Bone marrow smear: 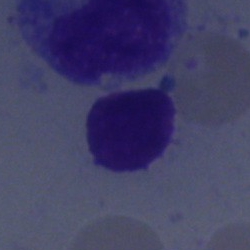
A lymphocyte.